Bone marrow aspirate smear: 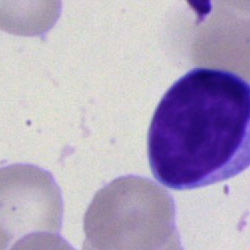
Cell at the center identified as a lymphocyte.